Bone marrow aspirate smear:
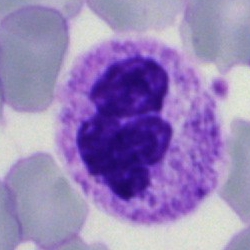

Cell at the center identified as a neutrophil (segmented).